Bone marrow smear
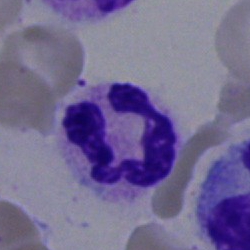

Specimen: bone marrow smear.
Cell: neutrophil (segmented).